Bone marrow aspirate smear
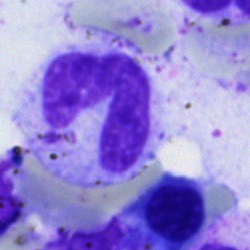 Cell — neutrophil (band).